Field centered on one cell; bone marrow aspirate smear
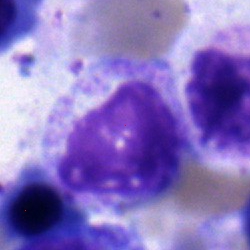
Impression — myelocyte.